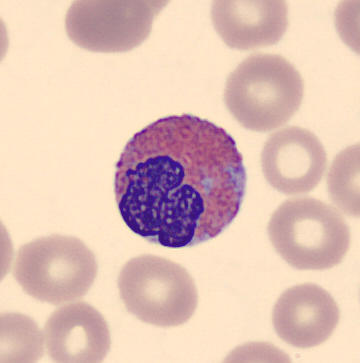 Morphology → eosinophilic granulocyte.
Preparation: Peripheral blood smear.